Bone marrow smear — 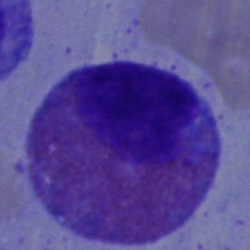Morphology consistent with an eosinophilic granulocyte.